Bone marrow smear:
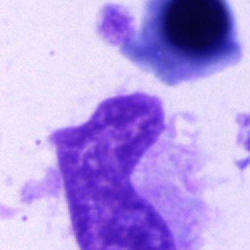Specimen: bone marrow smear.
Classification: artifact.